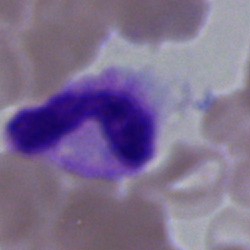
Q: What cell is this?
A: This is a neutrophil (segmented).